Bone marrow smear; single-cell crop; brightfield microscopy, 40× oil immersion:
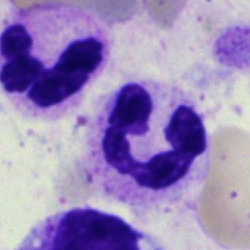 Q: What cell is this?
A: Neutrophil (segmented).